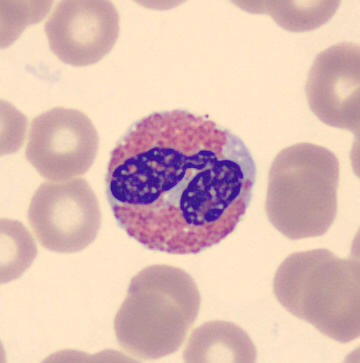Image: Peripheral blood smear · imaged on a CellaVision DM96 analyser · 360×363 px.

This is an eosinophilic granulocyte.